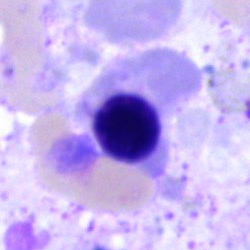A nucleated red cell.